Bone marrow smear — 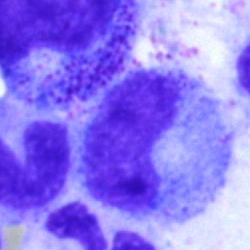
Impression → metamyelocyte.